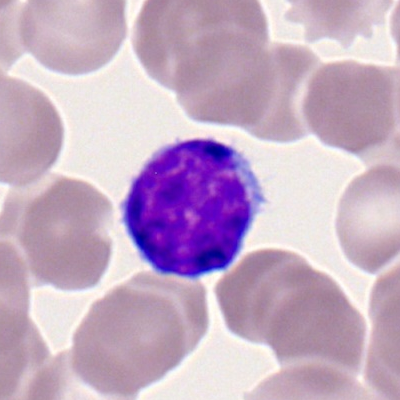
{"cell_type": "lymphocyte", "lineage": "lymphoid"}